Bone marrow smear:
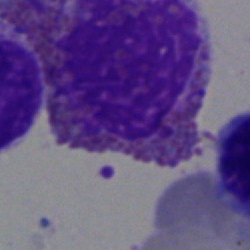

Q: Identify the cell.
A: Eosinophilic granulocyte.